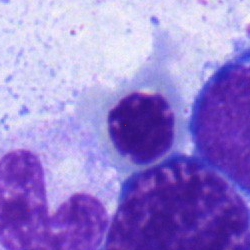Q: Which cell type is shown here?
A: It is a nucleated red blood cell.